Bone marrow aspirate smear · Pappenheim-stained: 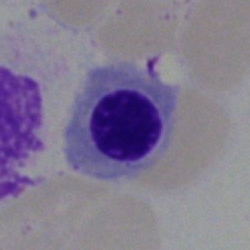

Q: Which cell type is shown here?
A: It is an erythroblast.